Bone marrow smear: 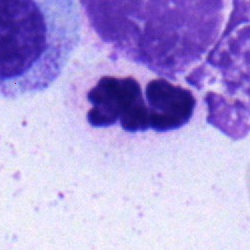
The cell type is segmented neutrophil.